Bone marrow aspirate smear · brightfield, 40× oil-immersion objective — 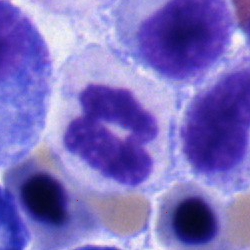
Specimen: bone marrow aspirate smear.
Cell type: segmented neutrophil.
Lineage: myeloid.